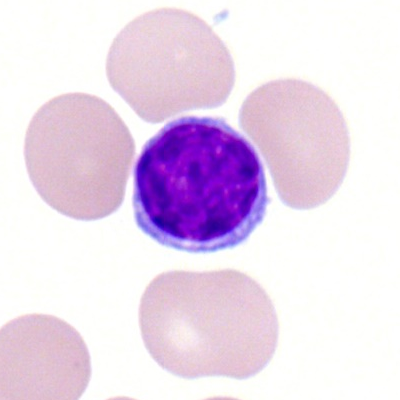

Q: What is shown here?
A: A typical lymphocyte.